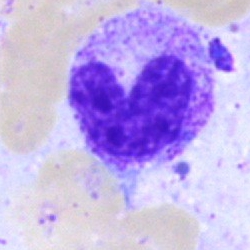Bone marrow aspirate smear, cell at the center — neutrophil (band).